Bone marrow aspirate smear — 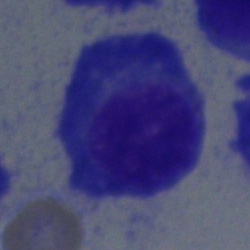

Impression → plasma cell.